Peripheral blood film; 400×400 px.
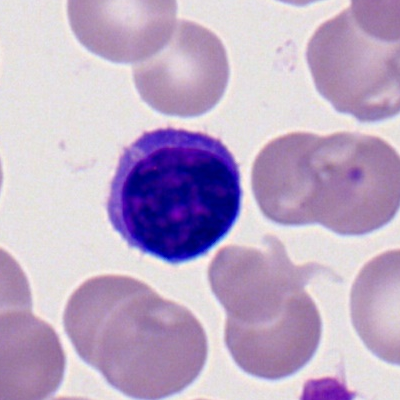 {"cell_type": "typical lymphocyte"}